Bone marrow aspirate smear
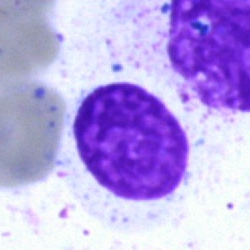
Cell at the center identified as an artefact.